Bone marrow aspirate smear · 250 by 250 pixels
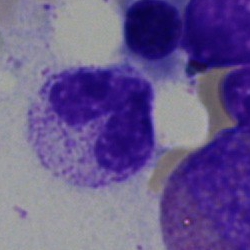Q: Identify the cell.
A: It is a segmented neutrophil.